Field centered on one cell; brightfield, 100× oil-immersion objective; peripheral blood smear: 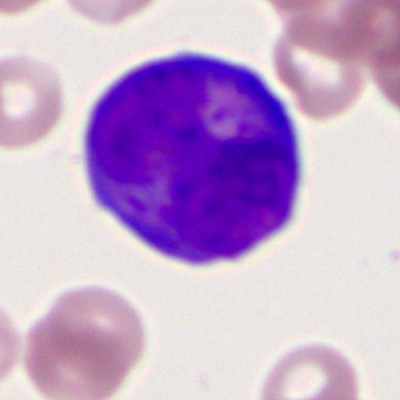
Impression — bilobed promyelocyte.